Bone marrow aspirate smear.
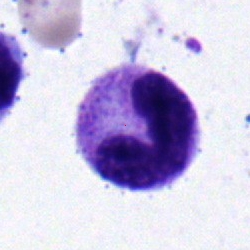

The cell type is band-form neutrophil.